Bone marrow aspirate smear · brightfield microscopy, 40× oil immersion · 250×250
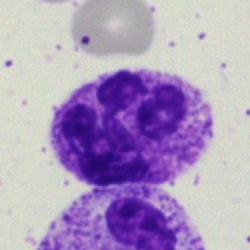Q: What is shown here?
A: This is a neutrophil (segmented).